Field centered on one cell; bone marrow aspirate smear
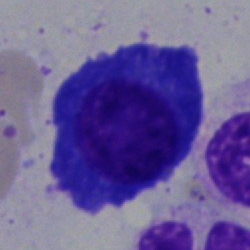 Morphology consistent with a plasmacyte.